Bone marrow aspirate smear.
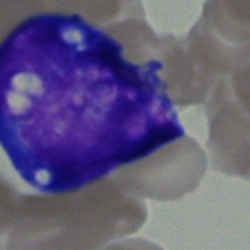 The morphological class is blast.